Bone marrow aspirate smear. 40× objective, oil immersion — 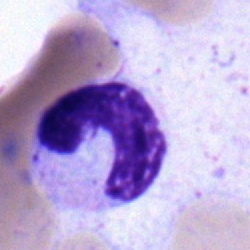Q: What type of cell is this?
A: A neutrophil (band).